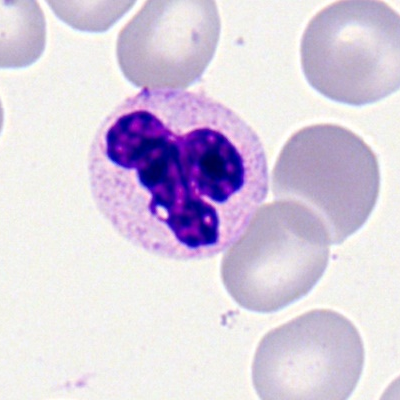Peripheral blood film, cell at the center — polymorphonuclear neutrophil.